Bone marrow aspirate smear — 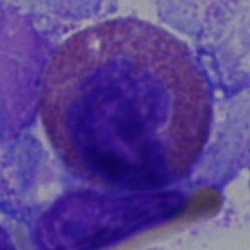
Morphology → eosinophil.